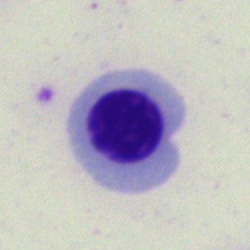 Bone marrow smear showing an erythroblast.